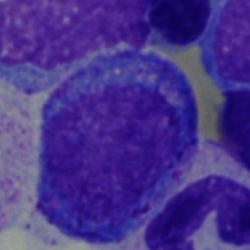Impression → progranulocyte.